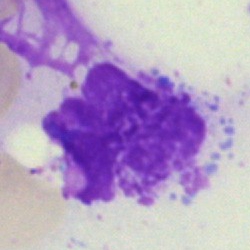Specimen: bone marrow aspirate smear.
Classification: artefact.